Peripheral blood film
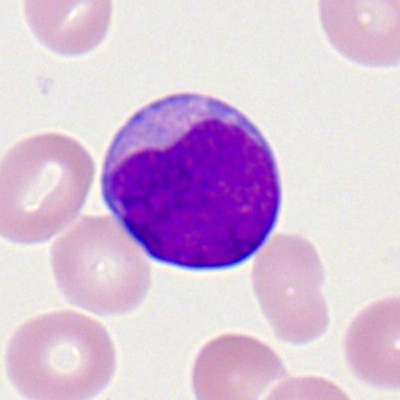Myeloid blast.